Bone marrow aspirate smear; 40× oil immersion; May-Grünwald-Giemsa stain — 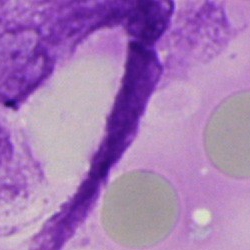 Cell at the center identified as an artefact.